Single-cell crop; bone marrow smear.
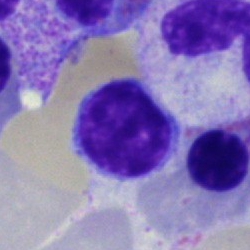
Showing a lymphocyte.